Bone marrow aspirate smear — 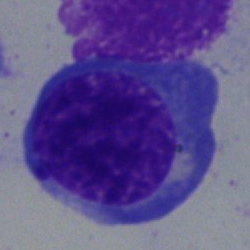
Cell type = normoblast.